Peripheral blood smear: 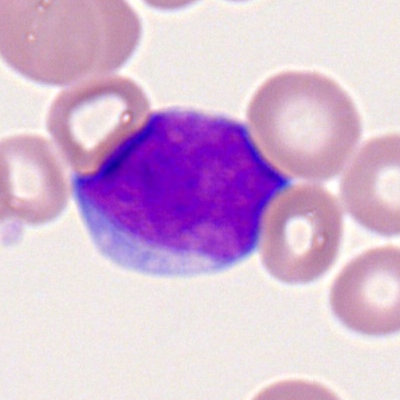
Cell at the center identified as a myeloid blast.